Bone marrow smear:
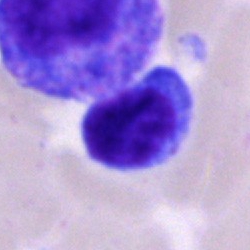Morphology → lymphocyte.